Bone marrow smear
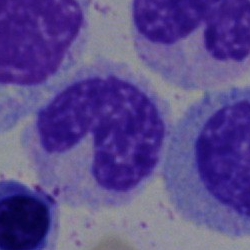 This is a stab cell.